Bone marrow aspirate smear
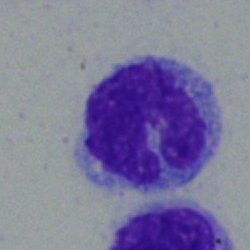Morphology consistent with a monocyte.